Bone marrow aspirate smear:
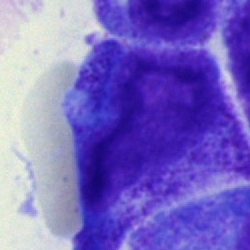

Impression → progranulocyte.